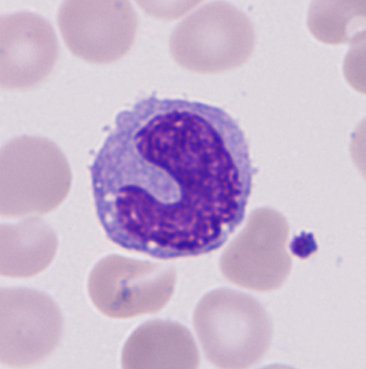Q: What is this?
A: Monocyte.

Peripheral blood smear.